Bone marrow smear:
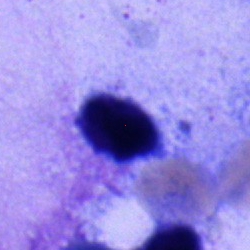 Cell at the center identified as a lymphocyte.